Bone marrow aspirate smear.
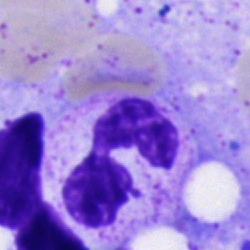
Classification — polymorphonuclear neutrophil.